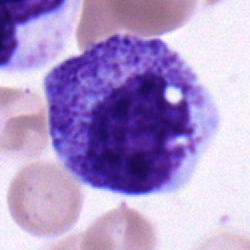
The classification is myelocyte.